MGG-stained; bone marrow smear:
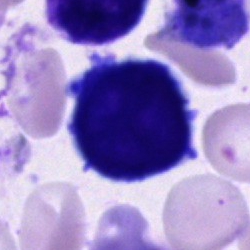 Morphology consistent with an unidentifiable cell.